Bone marrow aspirate smear; cropped around one cell:
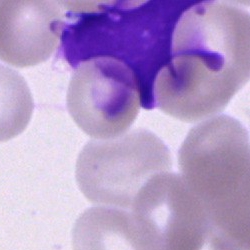 Morphological class: artifact.